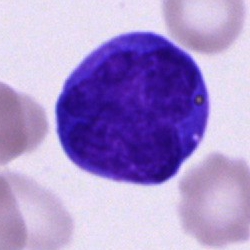

Morphology → proerythroblast.